Bone marrow smear
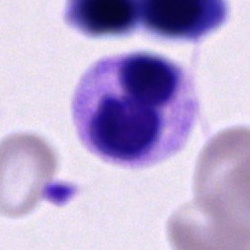 {"cell_type": "neutrophil (segmented)"}